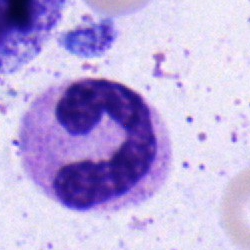

Specimen: bone marrow smear.
Cell type: neutrophil (band).
Lineage: myeloid.